Bone marrow smear. Brightfield microscopy, 40× oil immersion. Image size 250×250:
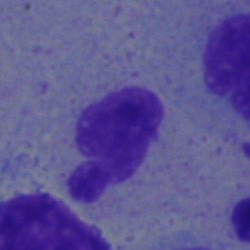
The cell shown is a band-form neutrophil.